Bone marrow smear.
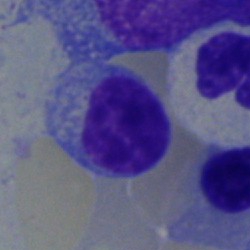

{"cell_type": "lymphocyte", "lineage": "lymphoid"}